Bone marrow aspirate smear: 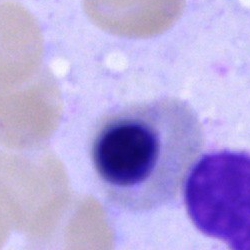 A nucleated red cell.